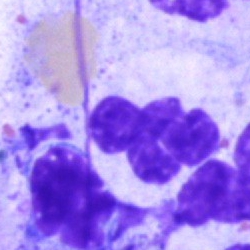

Morphology — neutrophil (segmented).